250 by 250 pixels. Bone marrow aspirate smear — 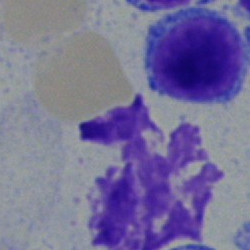

The classification is lymphocyte.